Bone marrow smear.
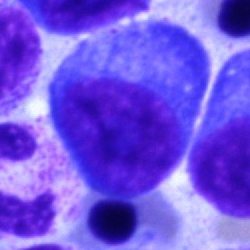 Q: Which cell type is shown here?
A: A plasmacyte.